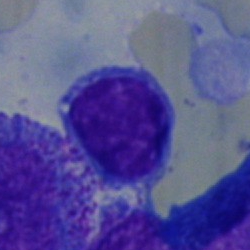
A lymphocyte.